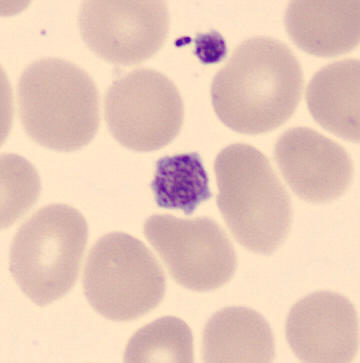 Cell type: platelet (thrombocyte).

Peripheral blood smear · May Grünwald-Giemsa stain.